Bone marrow aspirate smear.
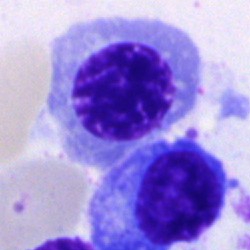Q: What is shown here?
A: A nucleated red blood cell.